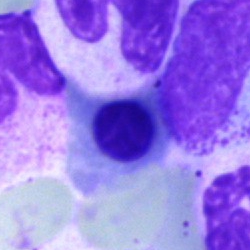

Specimen: bone marrow smear.
Classification: erythroblast.
Lineage: erythroid.